Bone marrow smear:
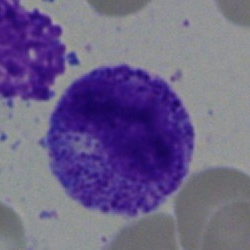

A progranulocyte.